Bone marrow aspirate smear: 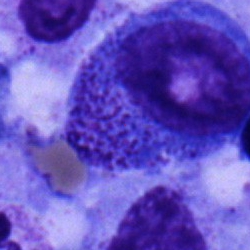 Promyelocyte.